Bone marrow aspirate smear
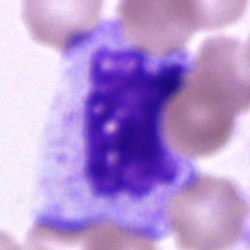

Unidentifiable cell.